Bone marrow aspirate smear — 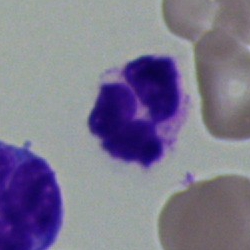
A polymorphonuclear neutrophil.